Bone marrow aspirate smear — 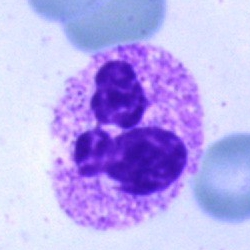 Classification = neutrophil (segmented).